Peripheral blood film — 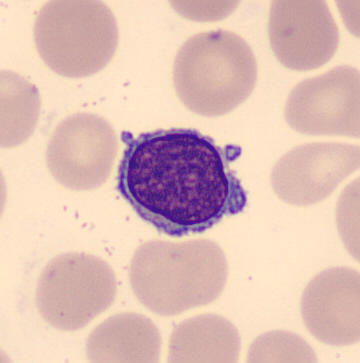Specimen: peripheral blood smear.
Cell: lymphocyte.